Bone marrow smear: 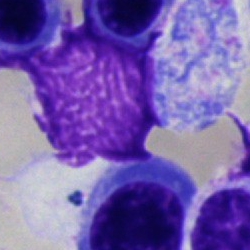

Q: What is shown here?
A: It is an artefact.